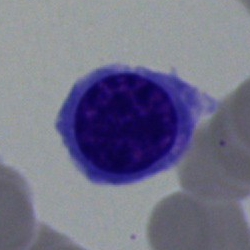 Morphological class = nucleated red blood cell.